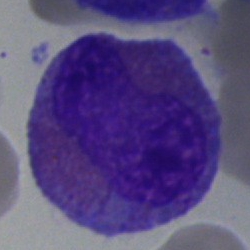

An eosinophil on a bone marrow smear.